250×250 px. Bone marrow aspirate smear.
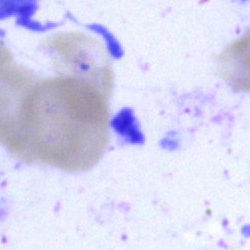 Q: What is shown here?
A: It is an artifact.